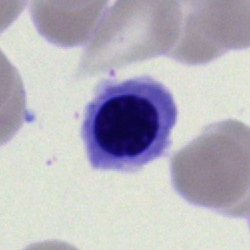An erythroblast on a bone marrow smear.